Bone marrow aspirate smear: 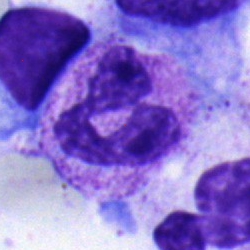

The morphological class is neutrophil (segmented).